Cell of interest centered in the field. Bone marrow aspirate smear. 250×250 — 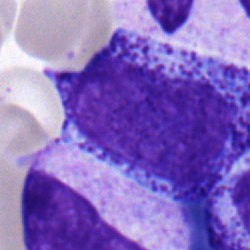
Specimen: bone marrow smear.
Cell: promyelocyte.
Lineage: myeloid.